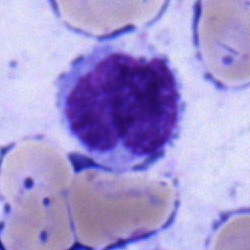Cell at the center identified as a monocyte.